May-Grünwald-Giemsa/Pappenheim stain · single-cell crop · bone marrow smear:
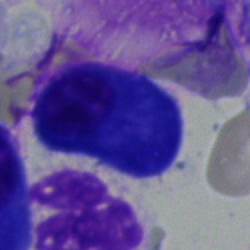
A plasma cell.